40× oil immersion; bone marrow smear; single-cell crop
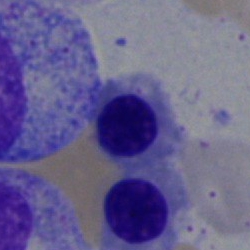

A nucleated red blood cell.